Bone marrow aspirate smear — 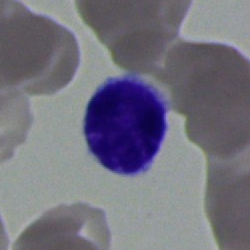

Morphology — lymphocyte.